250 by 250 pixels · bone marrow aspirate smear · brightfield microscopy, 40× oil immersion
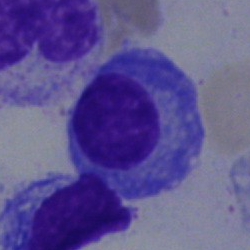 Cell at the center identified as a plasmacyte.